40× objective, oil immersion; bone marrow smear.
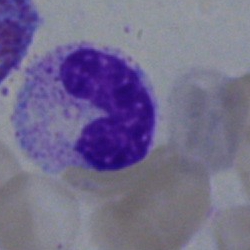
Impression → neutrophil (band).